40× oil immersion; image size 250×250; bone marrow aspirate smear — 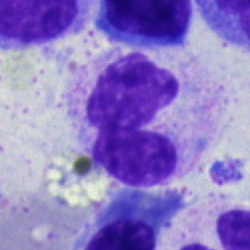

A segmented neutrophil.